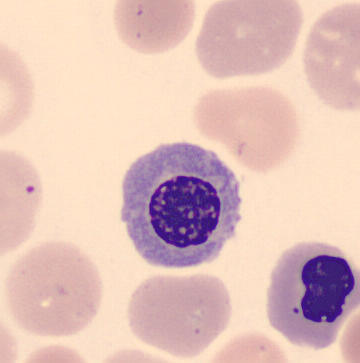 Cell — normoblast.